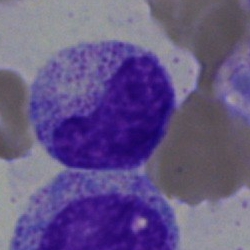

Q: Identify the cell.
A: A stab cell.